Bone marrow aspirate smear.
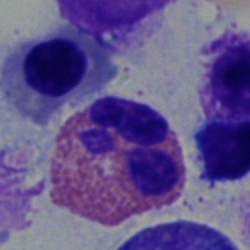

Cell: eosinophilic granulocyte.